Bone marrow smear.
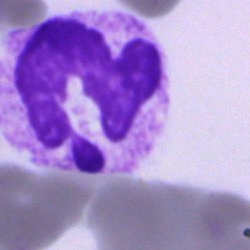
Q: What cell is this?
A: It is a neutrophil (segmented).